May-Grünwald-Giemsa stain · 40× oil immersion · bone marrow aspirate smear
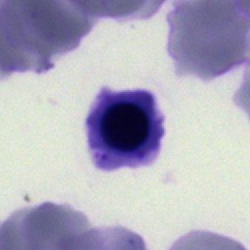The cell shown is a normoblast.